Bone marrow smear
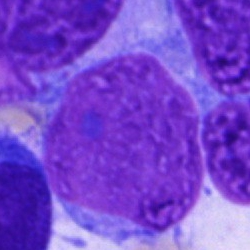An unidentifiable cell.